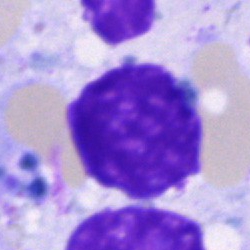
Classification — artefact.